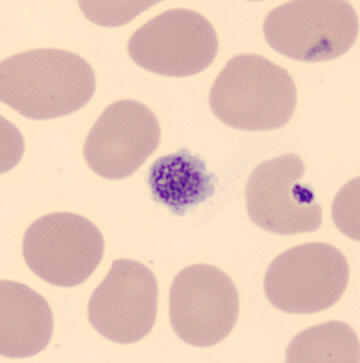From a peripheral blood smear: a platelet.